Bone marrow aspirate smear:
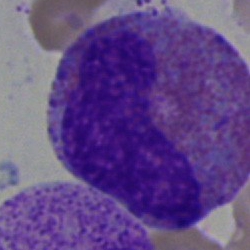 The morphological class is eosinophil.